Bone marrow smear — 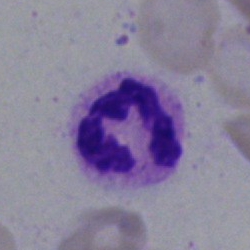Classification — neutrophil (segmented).